Bone marrow smear.
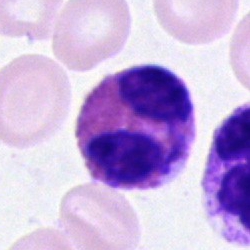 An eosinophil.